Bone marrow aspirate smear:
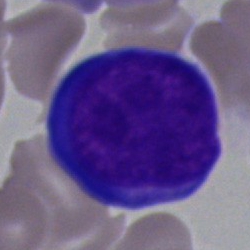Specimen: bone marrow aspirate smear.
Morphological class: nucleated red blood cell.